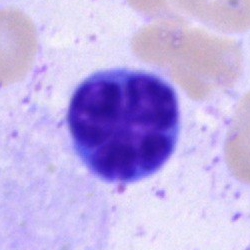Cell at the center identified as a lymphocyte.